Brightfield, 40× oil-immersion objective; bone marrow aspirate smear: 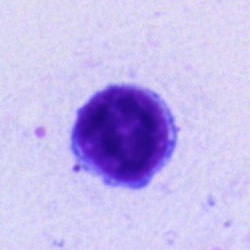

Classification — lymphocyte.